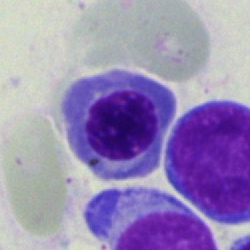

An erythroblast.